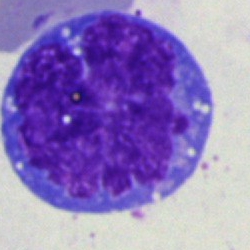 Single-cell crop from a bone marrow smear: monocyte.